Peripheral blood film: 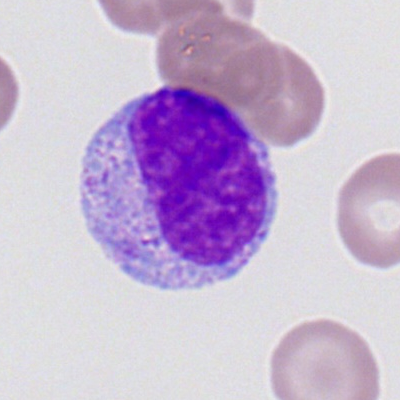

Q: Identify the cell.
A: A metamyelocyte.